Peripheral blood smear — 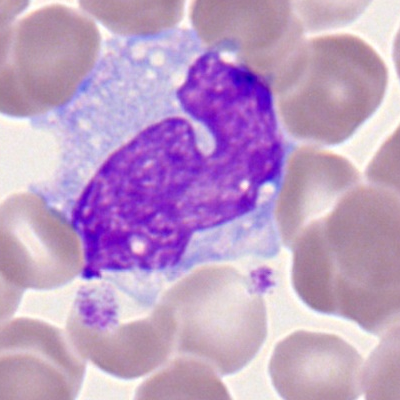
Showing a monocyte.